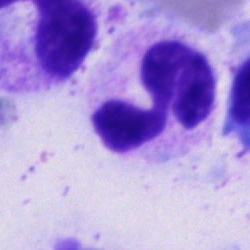

Cell = neutrophil (segmented).